Bone marrow aspirate smear; image size 250×250: 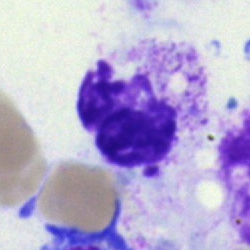Q: What type of cell is this?
A: This is a polymorphonuclear neutrophil.